Bone marrow aspirate smear · 40× objective, oil immersion · image size 250×250.
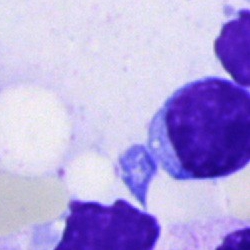
The cell is lymphocyte.